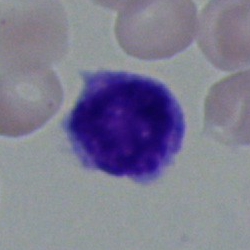Bone marrow smear showing a lymphocyte.